MGG-stained · 40× oil immersion · bone marrow aspirate smear: 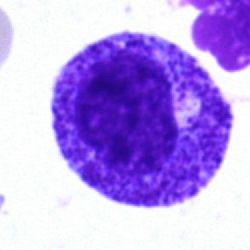Specimen: bone marrow aspirate smear.
Classification: myelocyte.